Bone marrow aspirate smear:
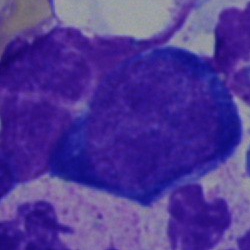 Q: What cell is this?
A: Normoblast.